Bone marrow smear · 250×250 px.
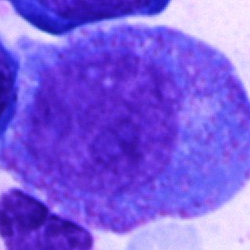
Classification — promyelocyte.